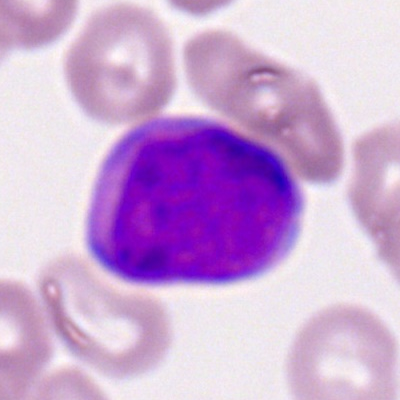
Classification = myeloid blast.